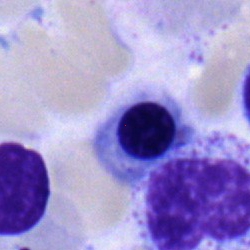
The cell type is erythroblast.